Bone marrow aspirate smear
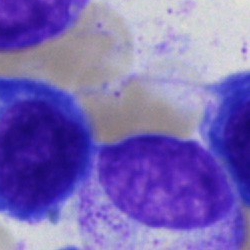

Cell — plasma cell.